Brightfield microscopy, 40× oil immersion. Bone marrow smear. Image size 250×250: 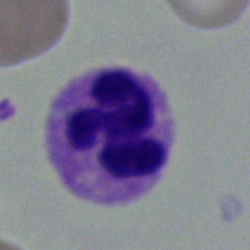Morphological class: segmented neutrophil.